Bone marrow smear.
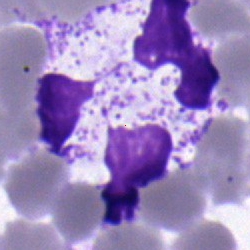 Morphological class = polymorphonuclear neutrophil.